Bone marrow smear · MGG-stained:
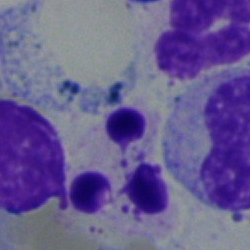 Cell: polymorphonuclear neutrophil.